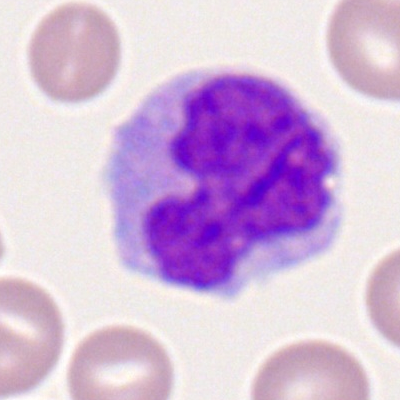
Morphology consistent with a monocyte.